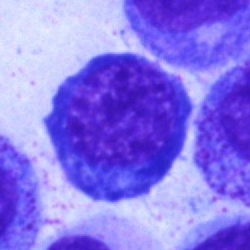

Specimen: bone marrow aspirate smear.
Classification: nucleated red cell.
Lineage: erythroid.